Bone marrow aspirate smear — 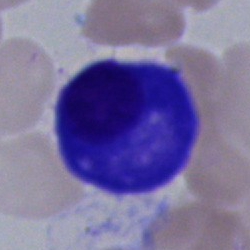
The morphological class is plasma cell.